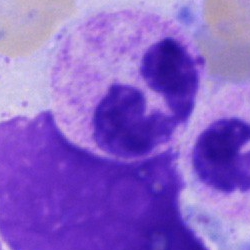 Morphological class: neutrophil (segmented).